Cropped around one cell; Romanowsky-type stain; peripheral blood film: 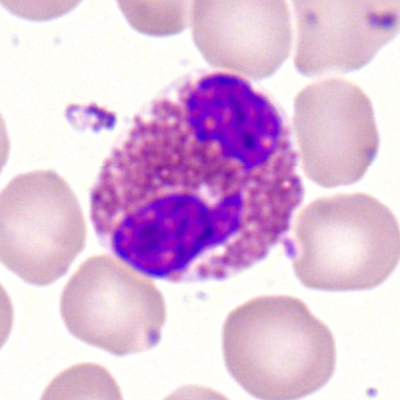 Eosinophilic granulocyte.